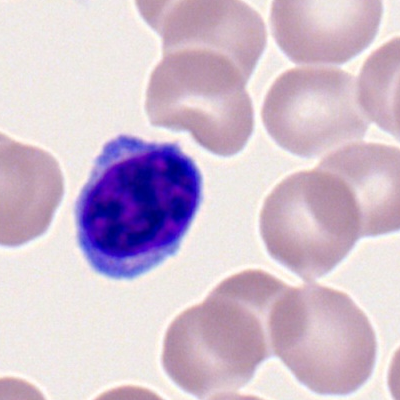 {"cell_type": "lymphocyte", "lineage": "lymphoid"}